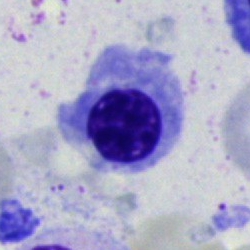
Specimen: bone marrow smear.
Morphological class: nucleated red cell.